Single-cell crop; 250×250; bone marrow aspirate smear: 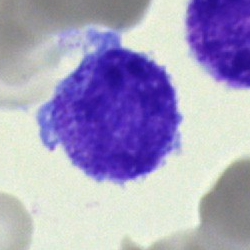

Q: What is shown here?
A: Blast.